Pappenheim-stained. Field centered on one cell. Bone marrow aspirate smear: 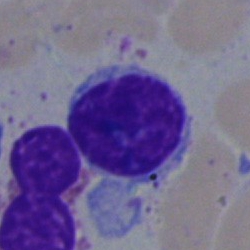 Specimen: bone marrow aspirate smear.
Cell: lymphocyte.